Bone marrow aspirate smear
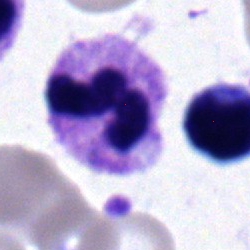
The cell shown is a neutrophil (segmented).